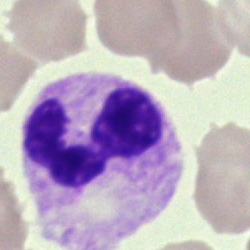Morphology — segmented neutrophil.